Bone marrow smear; image size 250×250:
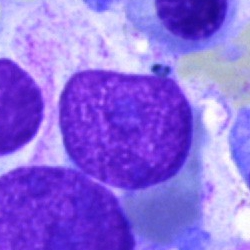
Specimen: bone marrow smear.
Classification: artifact.